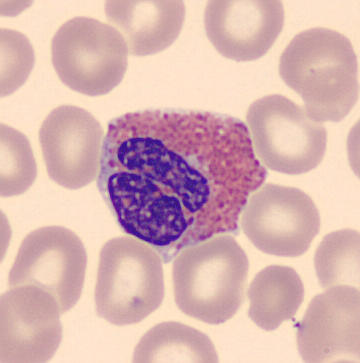 Showing an eosinophilic granulocyte. Image: Peripheral blood film.